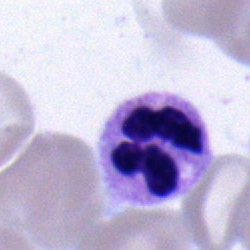

Q: Identify the cell.
A: This is a segmented neutrophil.